Peripheral blood smear.
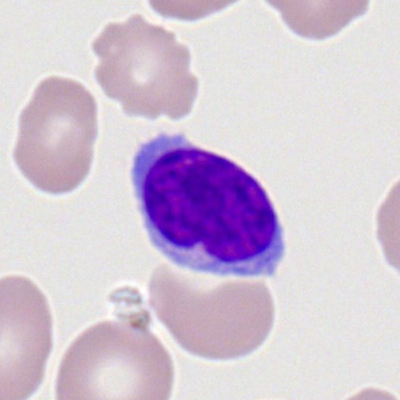
This is a typical lymphocyte.